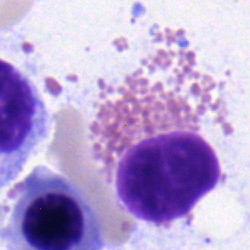Cell at the center identified as an eosinophilic granulocyte.